May-Grünwald-Giemsa stain · bone marrow aspirate smear:
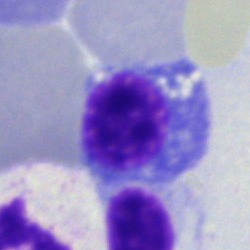
Specimen: bone marrow aspirate smear.
Morphological class: nucleated red cell.
Lineage: erythroid.